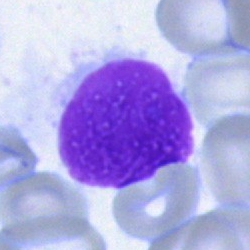

Bone marrow aspirate smear, cell at the center — artifact.